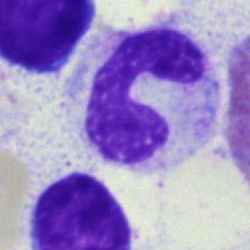 Morphology — neutrophil (band).